Bone marrow smear. 250×250
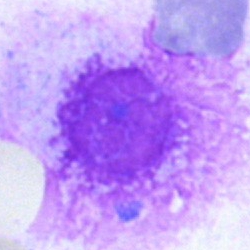
{"cell_type": "artifact"}